Bone marrow smear: 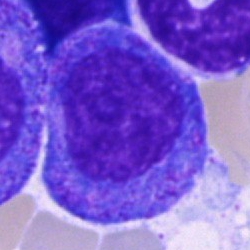

Morphology — progranulocyte.